Cell of interest centered in the field; bone marrow aspirate smear; May-Grünwald-Giemsa stain
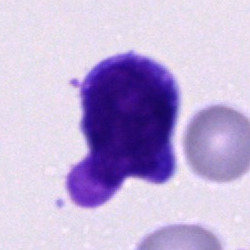 The cell is blast.